Bone marrow smear; brightfield microscopy, 40× oil immersion:
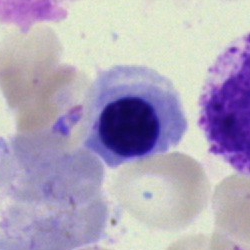

Classification = nucleated red cell.